May-Grünwald-Giemsa/Pappenheim stain; bone marrow aspirate smear.
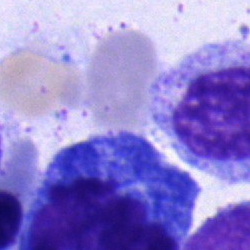Cell at the center identified as a myelocyte.